Cropped around one cell; bone marrow aspirate smear.
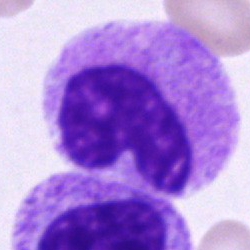
Specimen: bone marrow aspirate smear.
Cell type: band neutrophil.